Field centered on one cell. Bone marrow aspirate smear:
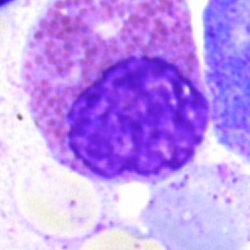Morphological class = eosinophil.